Bone marrow aspirate smear — 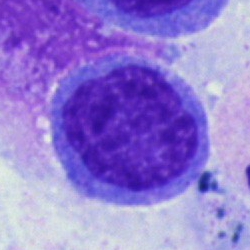The morphological class is monocyte.